Bone marrow aspirate smear.
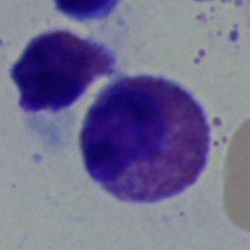

Impression — eosinophil.